Single-cell crop · bone marrow aspirate smear — 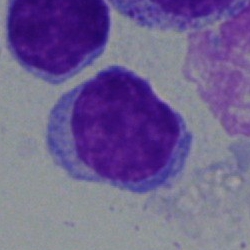
The classification is lymphocyte.